Bone marrow smear
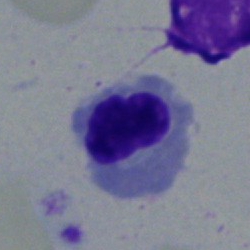 Q: What type of cell is this?
A: It is a nucleated red cell.